May-Grünwald-Giemsa stain · bone marrow smear:
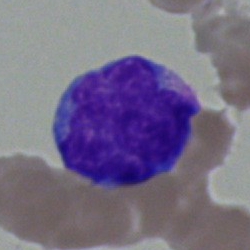

{"cell_type": "blast cell"}